Bone marrow aspirate smear · cropped around one cell: 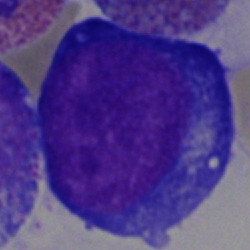Impression — pronormoblast.